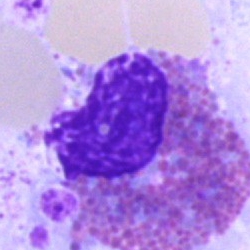 The morphological class is eosinophil.